Cropped around one cell. Brightfield microscopy, 40× oil immersion. Bone marrow aspirate smear:
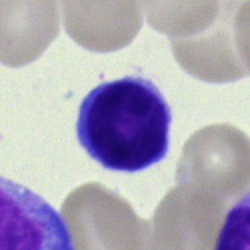 Showing a lymphocyte.